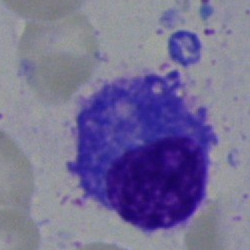Showing a plasma cell.